Bone marrow smear. 250 by 250 pixels
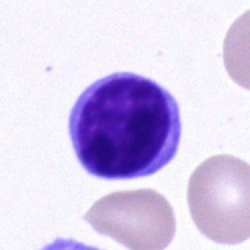

{"cell_type": "lymphocyte", "lineage": "lymphoid"}